May-Grünwald-Giemsa/Pappenheim stain; bone marrow smear
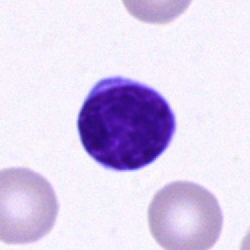The classification is lymphocyte.